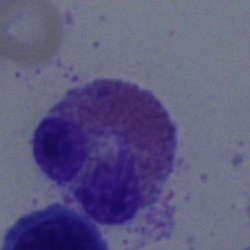

Morphological class — eosinophilic granulocyte.